Bone marrow aspirate smear:
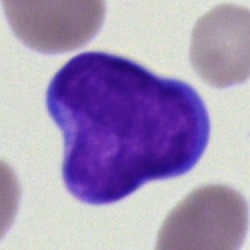

Specimen: bone marrow aspirate smear.
Cell type: blast.